Bone marrow smear — 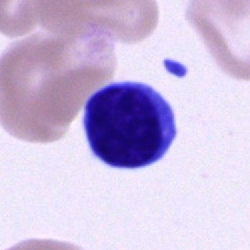

Specimen: bone marrow smear.
Morphological class: lymphocyte.